40× oil immersion. Bone marrow aspirate smear:
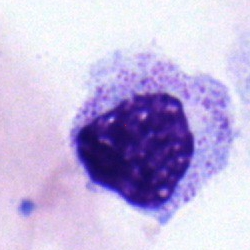This is a myelocyte.